Bone marrow aspirate smear.
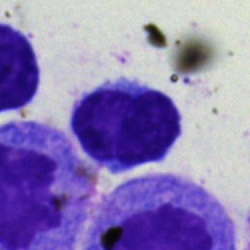 Q: What cell is this?
A: A lymphocyte.